Bone marrow aspirate smear · 40× oil immersion.
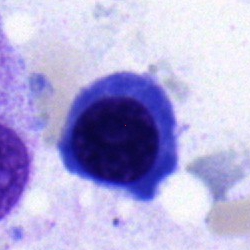

The cell type is normoblast.